Bone marrow smear. May-Grünwald-Giemsa stain — 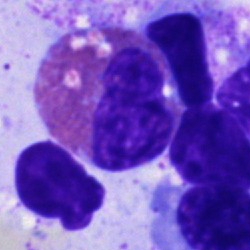
Morphology → eosinophilic granulocyte.